Cropped around one cell; May-Grünwald-Giemsa/Pappenheim stain; bone marrow smear.
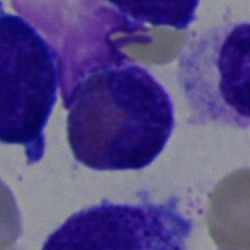Q: What type of cell is this?
A: Eosinophil.